Brightfield, 40× oil-immersion objective. Pappenheim-stained. Bone marrow aspirate smear — 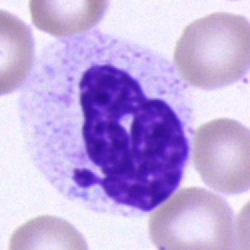
This is a polymorphonuclear neutrophil.